May-Grünwald-Giemsa stain. Bone marrow aspirate smear. Cell of interest centered in the field.
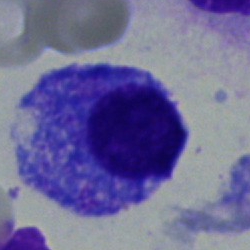{"cell_type": "promyelocyte", "lineage": "myeloid"}